360×363; peripheral blood film; single-cell crop
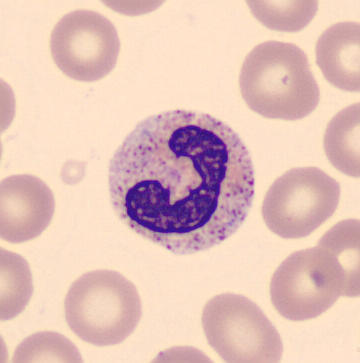
Morphology — band-form neutrophil.